Image size 400×400; peripheral blood film
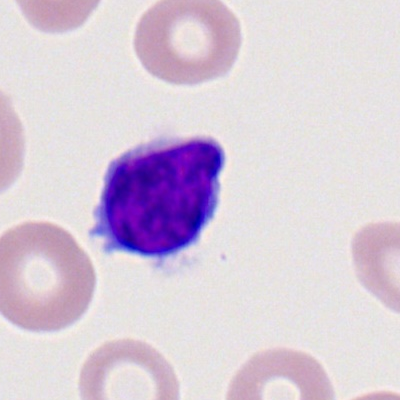
Showing a typical lymphocyte.